250 by 250 pixels. Cropped around one cell. Bone marrow smear
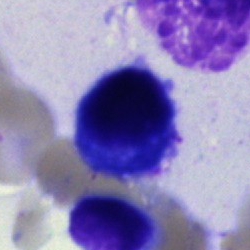
The cell is plasma cell.